Brightfield microscopy, 40× oil immersion. Cell of interest centered in the field. Bone marrow smear — 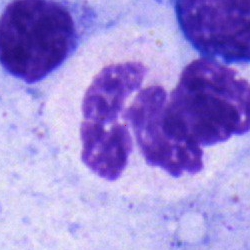

Q: What type of cell is this?
A: It is a polymorphonuclear neutrophil.